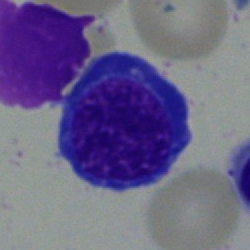Morphological class — nucleated red blood cell.